Cropped around one cell; bone marrow smear; May-Grünwald-Giemsa/Pappenheim stain:
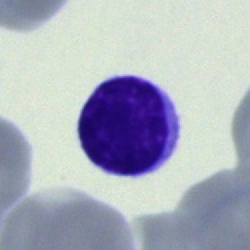

Morphology consistent with a lymphocyte.